Bone marrow aspirate smear; cropped around one cell: 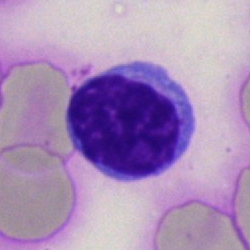Morphological class: lymphocyte.